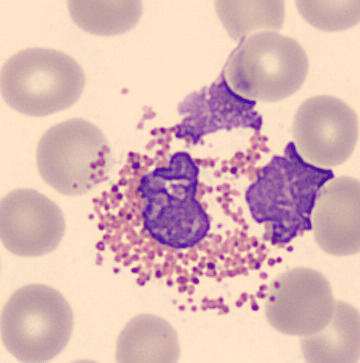

Image: Peripheral blood smear. Morphology → eosinophil.